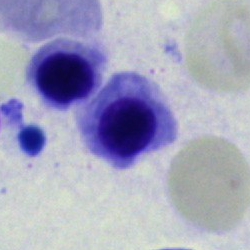 This is an erythroblast.